Bone marrow aspirate smear · May-Grünwald-Giemsa/Pappenheim stain — 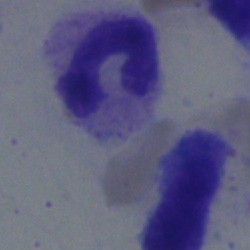

Specimen: bone marrow aspirate smear.
Cell type: neutrophil (segmented).